Bone marrow aspirate smear; MGG-stained:
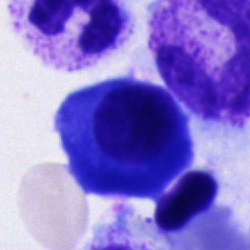

Morphology consistent with a plasmacyte.